Bone marrow aspirate smear: 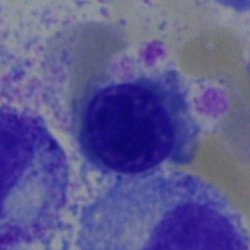
The cell is nucleated red cell.